Bone marrow smear
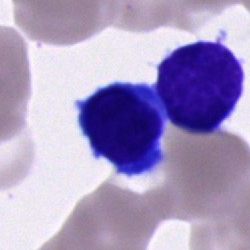Impression → lymphocyte.